Field centered on one cell; peripheral blood film; Romanowsky-stained — 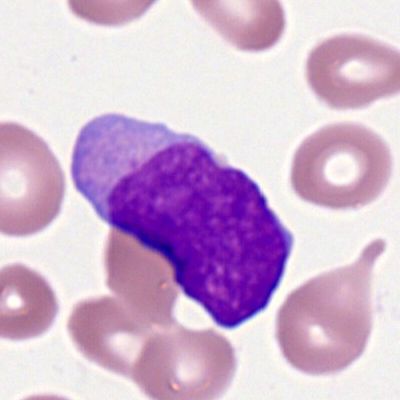 Q: What type of cell is this?
A: A myeloid blast.